Bone marrow smear. Pappenheim-stained
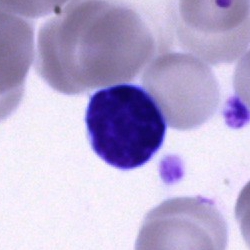
Cell: lymphocyte.